Bone marrow aspirate smear: 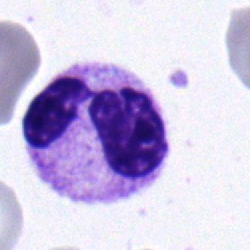 Morphology → polymorphonuclear neutrophil.